40× oil immersion · bone marrow smear
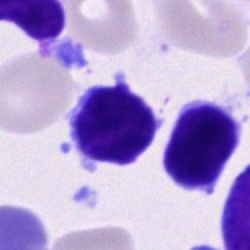
Cell type: lymphocyte.